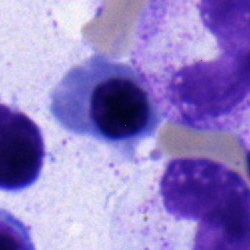
Morphological class = nucleated red blood cell.